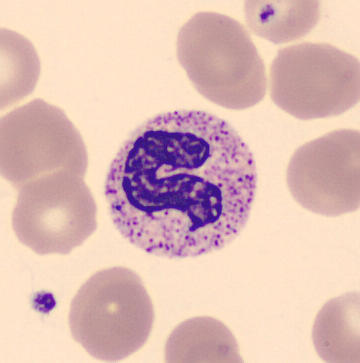Neutrophil (segmented).